Peripheral blood film · single-cell crop.
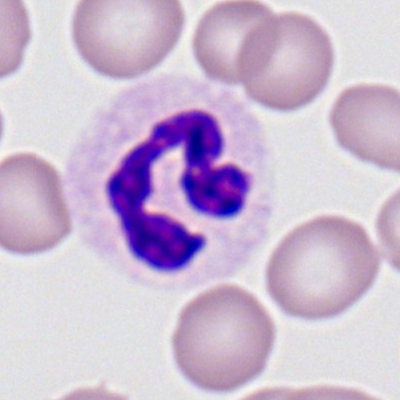 Morphology consistent with a polymorphonuclear neutrophil.